Bone marrow aspirate smear · 40× objective, oil immersion.
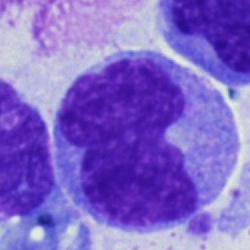 A monocyte.